Bone marrow smear:
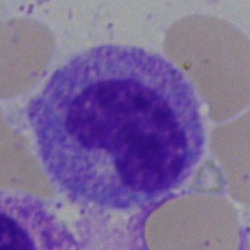
Morphology → stab cell.